Bone marrow smear — 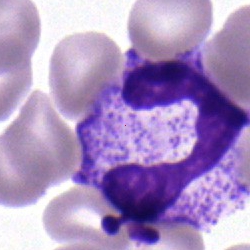
Classification: segmented neutrophil.